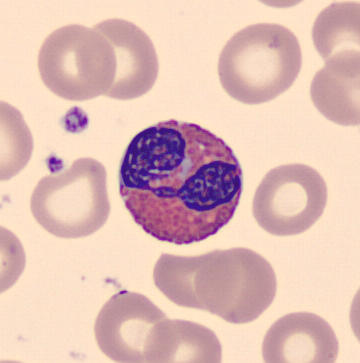Acquisition: Peripheral blood film. 360×363 px.

Morphological class = eosinophil.